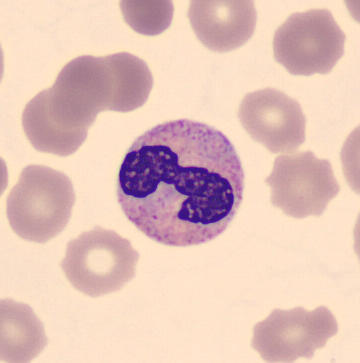
Morphological class — stab cell.